Bone marrow aspirate smear.
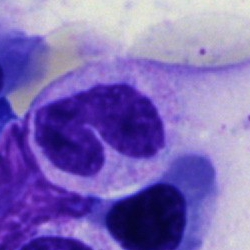
Showing a segmented neutrophil.